Bone marrow smear. Field centered on one cell.
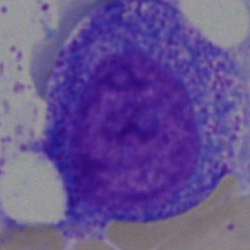

Promyelocyte.